Bone marrow aspirate smear.
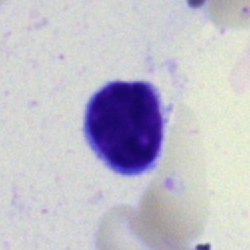Cell type = lymphocyte.